M8 digital microscope (Precipoint), 100× oil immersion · 400×400 · peripheral blood smear.
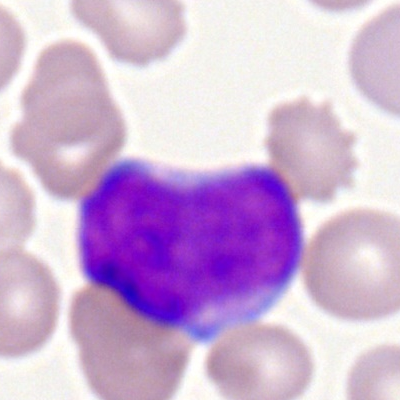Myeloblast.